Bone marrow aspirate smear; field centered on one cell: 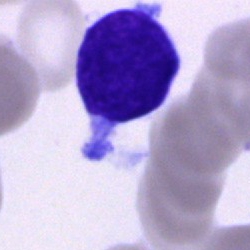 This is a lymphocyte.